Bone marrow aspirate smear:
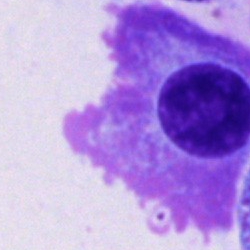 This is a plasmacyte.